250 by 250 pixels; MGG-stained; bone marrow smear — 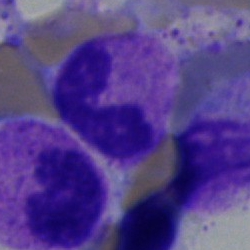

The cell shown is a segmented neutrophil.